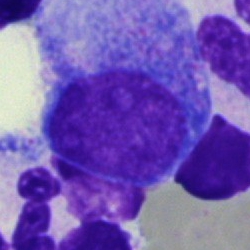

Cell: promyelocyte.